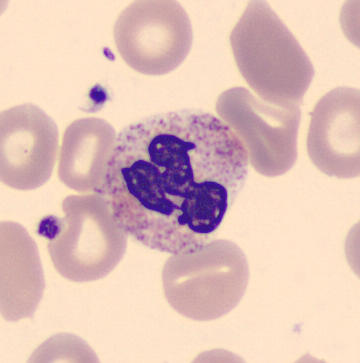

The cell type is polymorphonuclear neutrophil.

Image: Peripheral blood film.